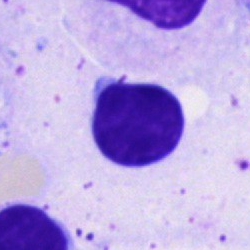 This is a lymphocyte.